Image size 250×250; 40× oil immersion; bone marrow aspirate smear.
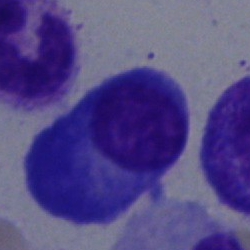
Plasmacyte.